Pappenheim-stained. Brightfield microscopy, 40× oil immersion. Bone marrow aspirate smear:
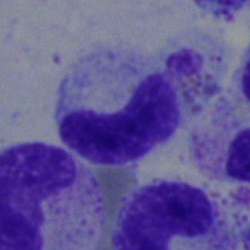Specimen: bone marrow aspirate smear.
Classification: stab cell.